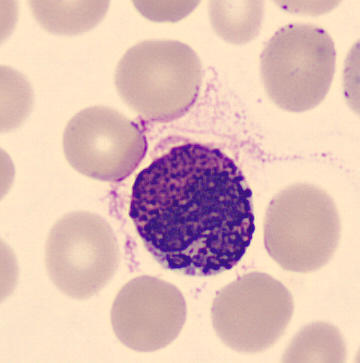

Acquisition: Peripheral blood smear.
Morphological class: basophilic granulocyte.